Image size 250×250; field centered on one cell; bone marrow aspirate smear:
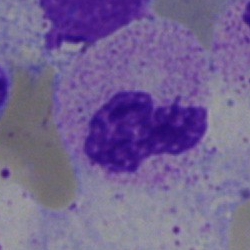{"cell_type": "neutrophil (segmented)", "lineage": "myeloid"}